Bone marrow smear: 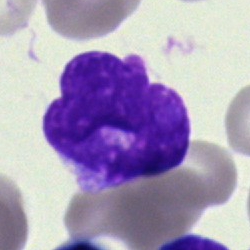

Impression → artifact.